Bone marrow aspirate smear; 250 by 250 pixels.
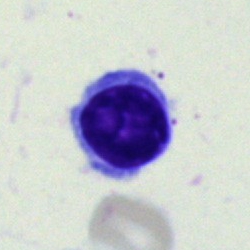 Showing a lymphocyte.